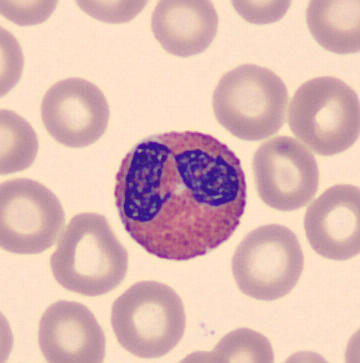Peripheral blood film.

Morphology consistent with an eosinophil.